Brightfield, 40× oil-immersion objective; Pappenheim-stained; bone marrow aspirate smear:
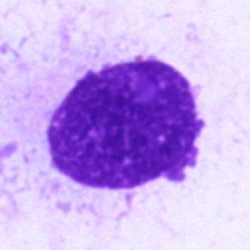

Artifact.